Bone marrow aspirate smear:
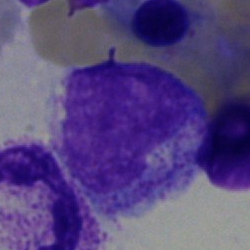Q: What type of cell is this?
A: This is an unidentifiable cell.